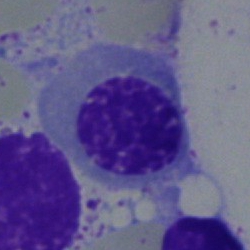
The morphological class is nucleated red blood cell.